Bone marrow aspirate smear
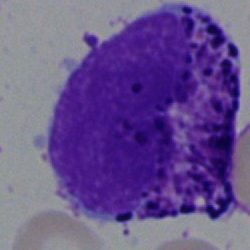
Morphology → basophilic granulocyte.